Bone marrow smear:
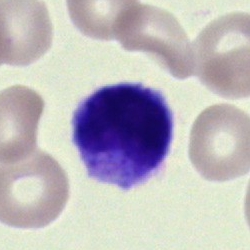
Q: Which cell type is shown here?
A: It is a lymphocyte.